Bone marrow smear.
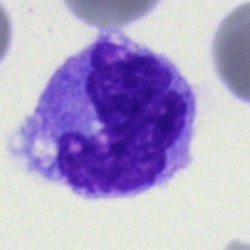

Impression — monocyte.